Bone marrow smear. Field centered on one cell. May-Grünwald-Giemsa/Pappenheim stain:
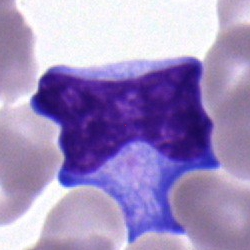
Q: What is the morphological classification of this cell?
A: It is a blast.